Peripheral blood film · 400×400 · Romanowsky stain: 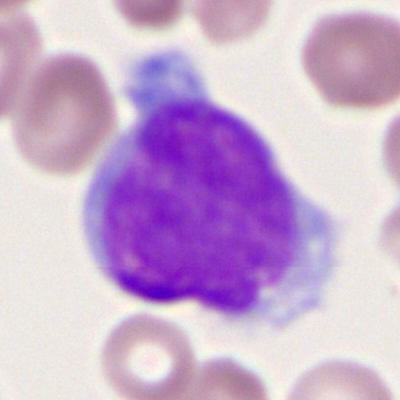

Myeloid blast.